Field centered on one cell. Bone marrow aspirate smear — 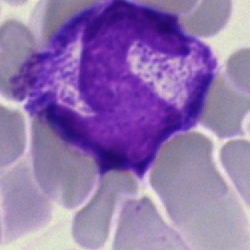

Q: What type of cell is this?
A: It is a polymorphonuclear neutrophil.